Bone marrow aspirate smear
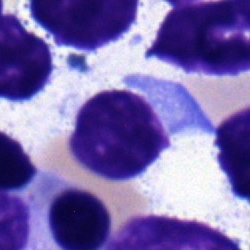 Morphology → lymphocyte.